Bone marrow smear. MGG-stained.
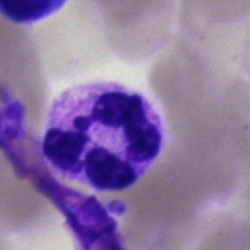Cell: neutrophil (segmented).